Romanowsky stain. Peripheral blood film: 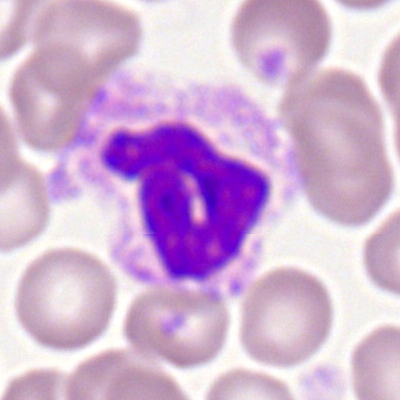
This is a neutrophil (segmented).